Bone marrow smear:
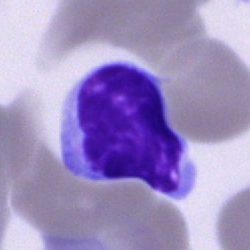
The cell shown is a lymphocyte.